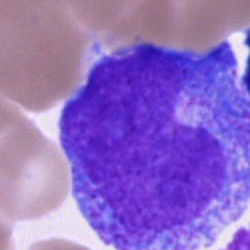

Q: What type of cell is this?
A: This is a promyelocyte.